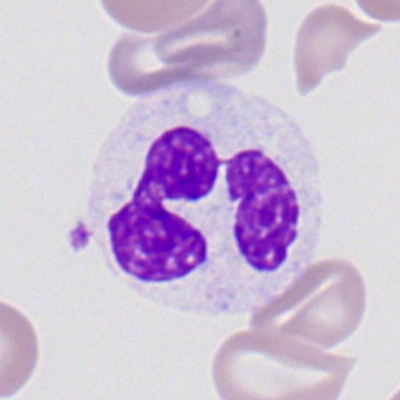The classification is segmented neutrophil.